Bone marrow aspirate smear · May-Grünwald-Giemsa/Pappenheim stain — 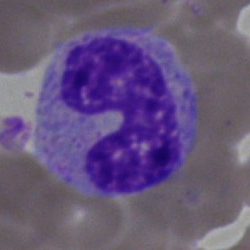

Morphological class — band neutrophil.